Bone marrow smear · cell of interest centered in the field · 250 by 250 pixels:
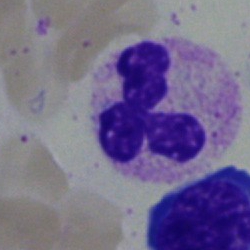

The morphological class is basophilic granulocyte.